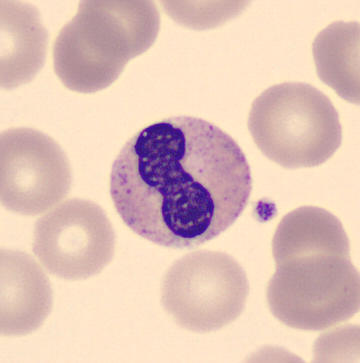
Peripheral blood smear; automated cell imaging (CellaVision DM96); 360 by 363 pixels.
Cell = neutrophil (band).